Bone marrow aspirate smear · brightfield, 40× oil-immersion objective.
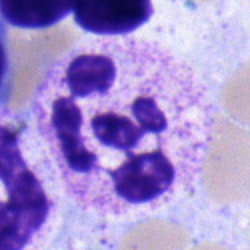Cell type = polymorphonuclear neutrophil.